Bone marrow aspirate smear; 40× objective, oil immersion: 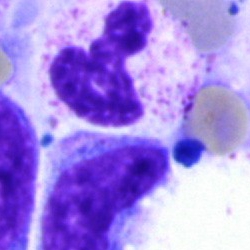Specimen: bone marrow aspirate smear.
Classification: segmented neutrophil.